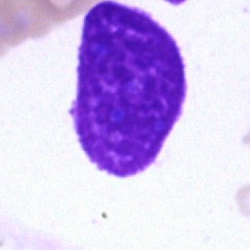The morphological class is artefact.